250×250 · bone marrow smear: 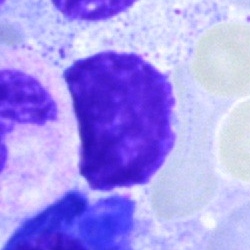

Showing an artifact.